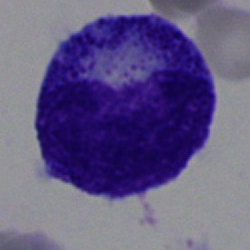

Impression — promyelocyte.